Peripheral blood smear · single-cell crop
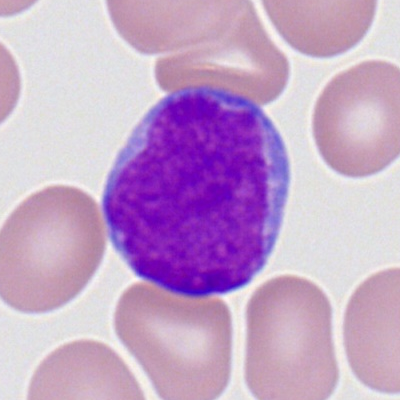 The morphological class is myeloblast.